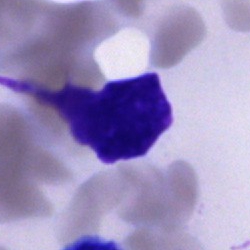
An artefact.